Bone marrow smear.
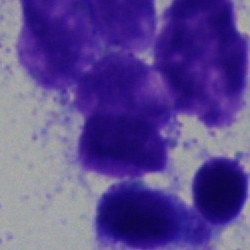Morphology consistent with an artifact.